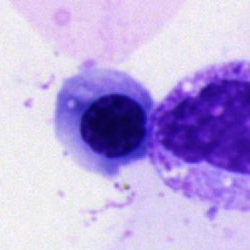
Q: Which cell type is shown here?
A: It is a nucleated red blood cell.